Peripheral blood film. 400×400:
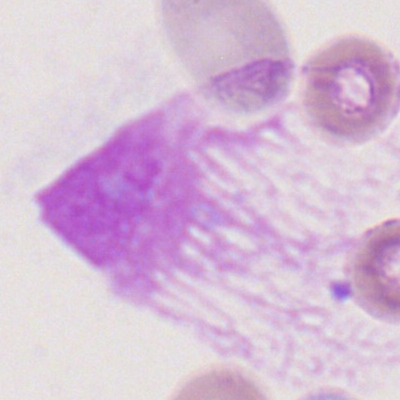
Q: What type of cell is this?
A: Smudge cell.